Single-cell crop · bone marrow smear · MGG-stained — 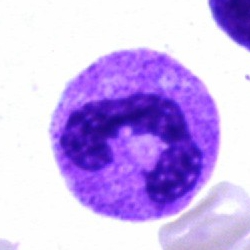 A segmented neutrophil.